Bone marrow smear · May-Grünwald-Giemsa stain: 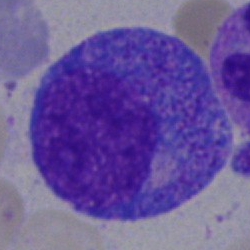A progranulocyte.